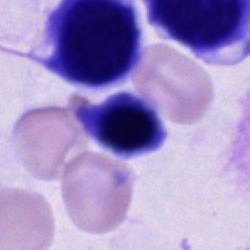

Single-cell crop from a bone marrow smear: unidentifiable cell.